Cell of interest centered in the field · bone marrow smear.
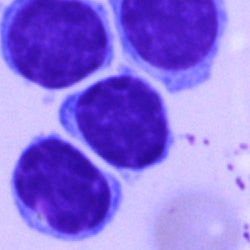
Lymphocyte.